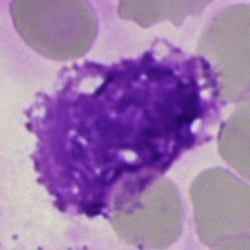
Q: What is shown here?
A: This is an artifact.